Bone marrow aspirate smear. 250 by 250 pixels.
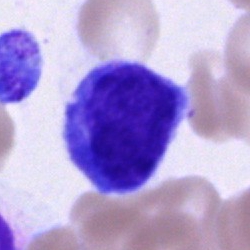 Morphological class: unidentifiable cell.